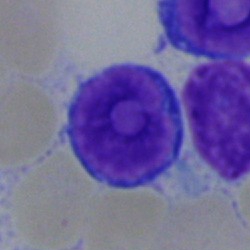

{"cell_type": "lymphocyte", "lineage": "lymphoid"}